Bone marrow aspirate smear
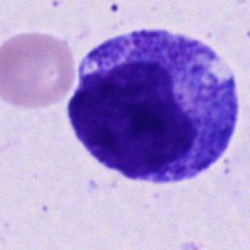The cell shown is a promyelocyte.